Peripheral blood film · 400×400 px: 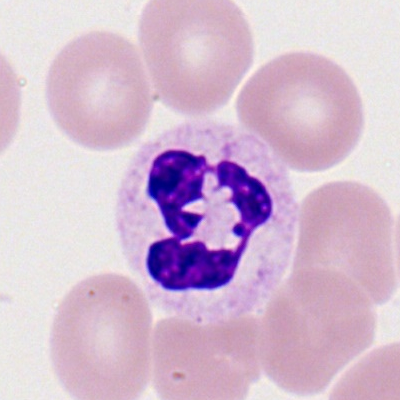
Cell type: polymorphonuclear neutrophil.